Bone marrow aspirate smear; cell of interest centered in the field: 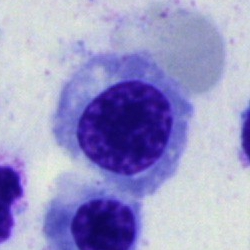 Cell type: normoblast.